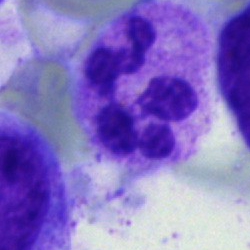 Morphological class — segmented neutrophil.